Bone marrow aspirate smear:
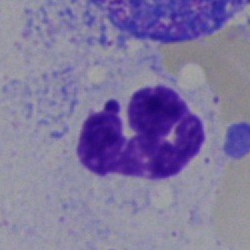
A neutrophil (segmented).